Bone marrow aspirate smear — 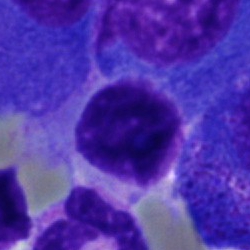Q: What is shown here?
A: It is an artifact.